Bone marrow smear: 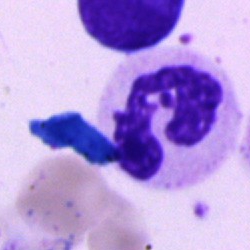
Q: What cell is this?
A: It is a polymorphonuclear neutrophil.